Bone marrow aspirate smear. 250×250 px.
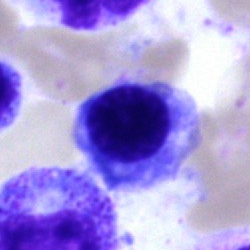
The cell shown is a normoblast.